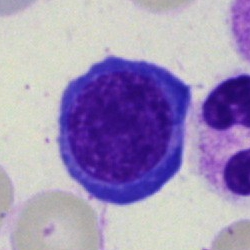Q: What type of cell is this?
A: A nucleated red blood cell.